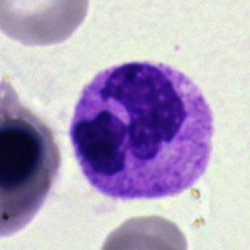

Impression — polymorphonuclear neutrophil.